Peripheral blood smear:
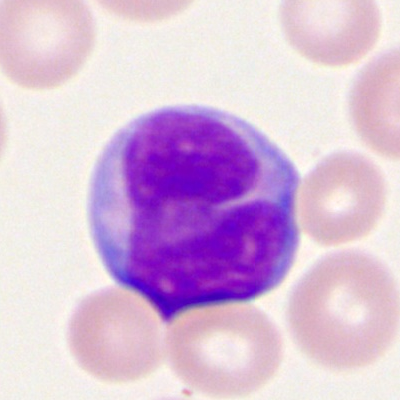

The morphological class is myeloid blast.